Bone marrow aspirate smear: 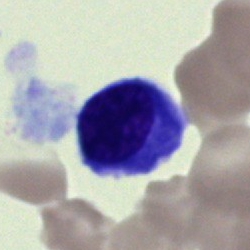

Morphological class: lymphocyte.